Single-cell crop; bone marrow aspirate smear
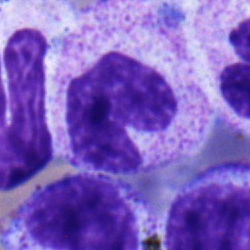
Band neutrophil.